250 by 250 pixels. Bone marrow smear.
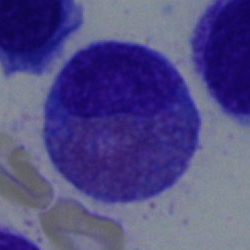
{"cell_type": "eosinophil"}